Bone marrow smear
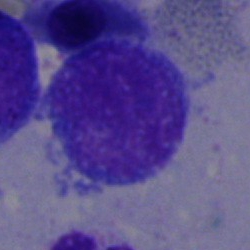Morphology — lymphocyte.